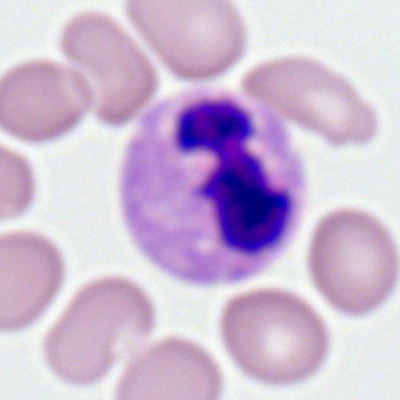
The classification is polymorphonuclear neutrophil.